Bone marrow smear · cropped around one cell
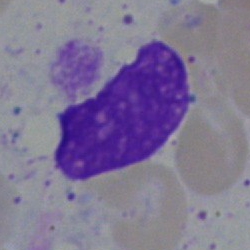

Showing an artifact.